Bone marrow smear
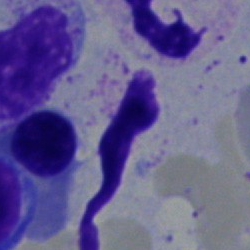
Normoblast.